Bone marrow smear · field centered on one cell
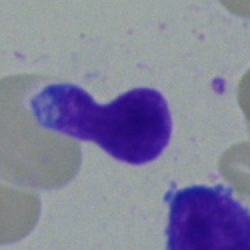Morphology consistent with a blast.